May-Grünwald-Giemsa stain. Bone marrow smear:
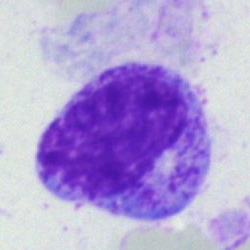The morphological class is myelocyte.